Brightfield microscopy, 40× oil immersion · bone marrow smear — 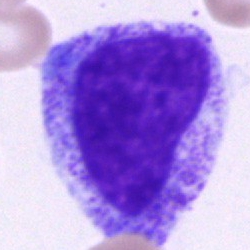

The cell type is progranulocyte.